Bone marrow smear.
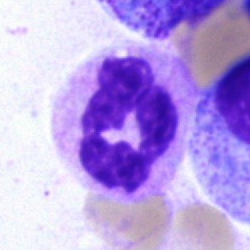Impression → polymorphonuclear neutrophil.